Bone marrow aspirate smear · 40× oil immersion.
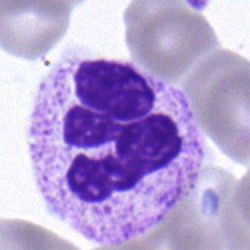Showing a polymorphonuclear neutrophil.